Bone marrow aspirate smear:
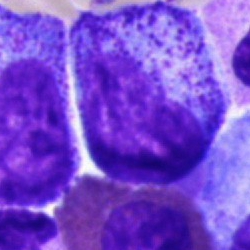

Specimen: bone marrow smear.
Morphological class: progranulocyte.